Bone marrow smear; 250 by 250 pixels — 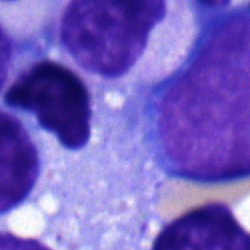{"cell_type": "metamyelocyte"}